Bone marrow aspirate smear:
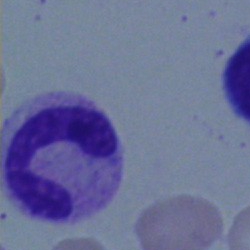{"cell_type": "neutrophil (band)"}